May-Grünwald-Giemsa stain. 40× oil immersion. Bone marrow smear.
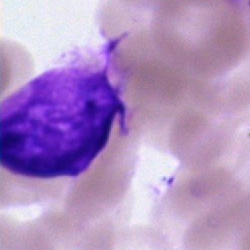
Impression → artefact.